Bone marrow smear: 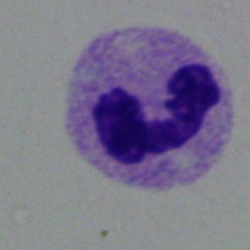 The cell shown is a polymorphonuclear neutrophil.